40× oil immersion; cropped around one cell; bone marrow aspirate smear:
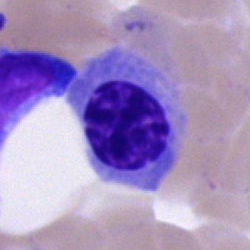
{"cell_type": "erythroblast", "lineage": "erythroid"}